Bone marrow smear: 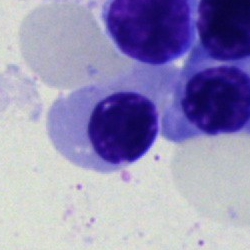
Q: What is shown here?
A: This is a normoblast.